Field centered on one cell; 250 by 250 pixels; bone marrow aspirate smear: 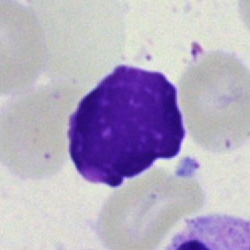

The cell type is artefact.